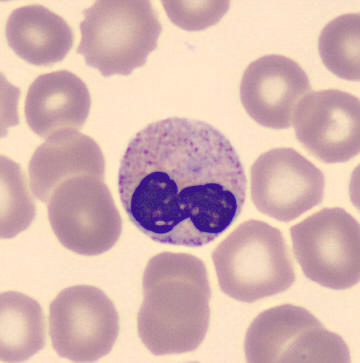Band-form neutrophil.
Preparation: Peripheral blood film.